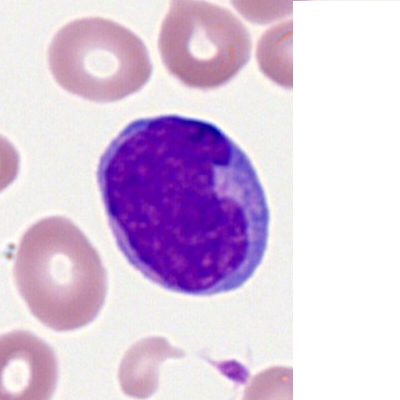Morphology consistent with a myeloblast.